Bone marrow smear — 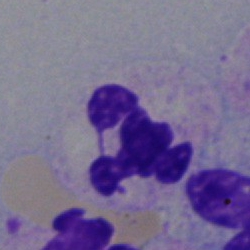

Polymorphonuclear neutrophil.